Peripheral blood smear · Romanowsky-stained: 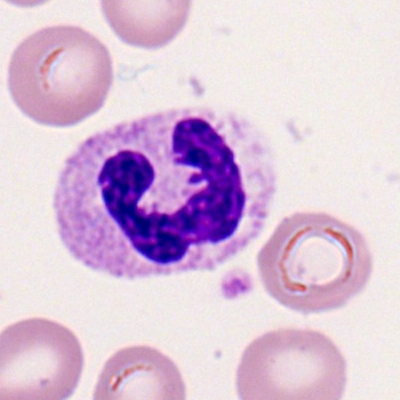

Segmented neutrophil.